Peripheral blood film; 100× oil immersion
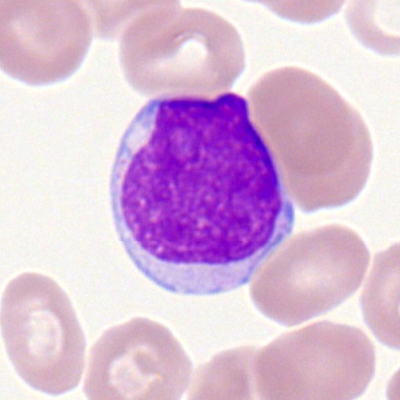
Classification: lymphocyte.